Peripheral blood film — 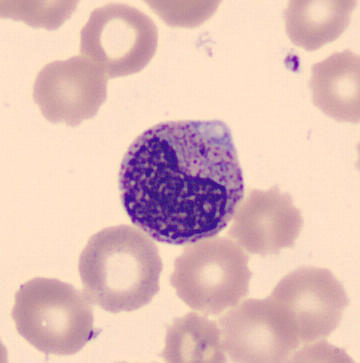
Metamyelocyte.